Bone marrow aspirate smear.
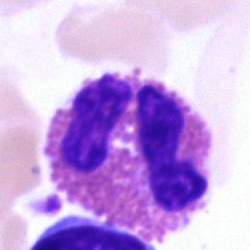
Cell type: eosinophilic granulocyte.